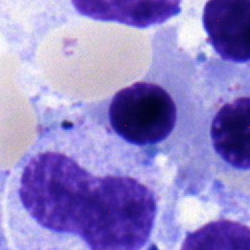

The morphological class is nucleated red cell.